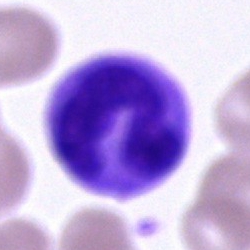This is a monocyte.